MGG-stained · bone marrow smear
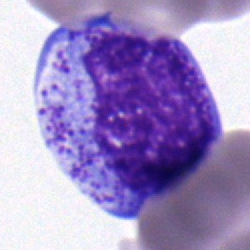Classification: promyelocyte.